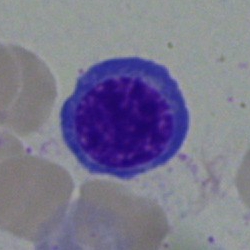The cell type is nucleated red blood cell.